Bone marrow smear
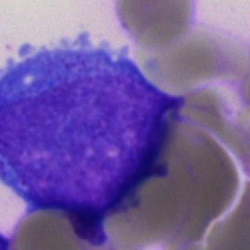
Showing a blast cell.